250 by 250 pixels · bone marrow smear · 40× objective, oil immersion.
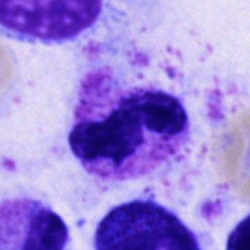A neutrophil (segmented).